Bone marrow smear · 40× oil immersion
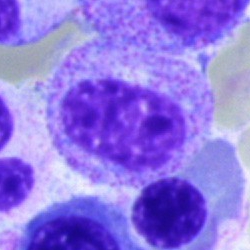Cell — myelocyte.